250 by 250 pixels; bone marrow aspirate smear; May-Grünwald-Giemsa/Pappenheim stain:
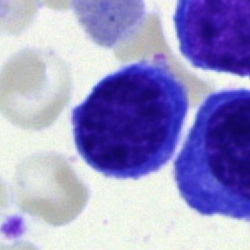

Classification: nucleated red blood cell.